Peripheral blood smear; 400×400 px.
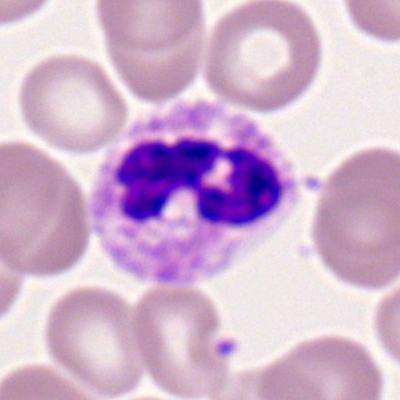Specimen: peripheral blood film.
Cell type: segmented neutrophil.
Lineage: myeloid.